Bone marrow smear · 250×250 — 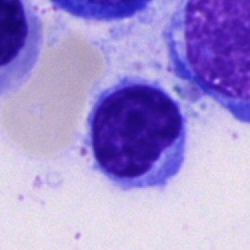 {"cell_type": "lymphocyte", "lineage": "lymphoid"}